40× oil immersion. Bone marrow smear — 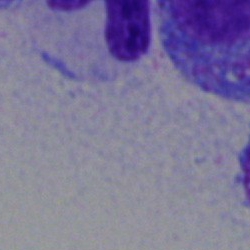

This is an artefact.